Bone marrow aspirate smear
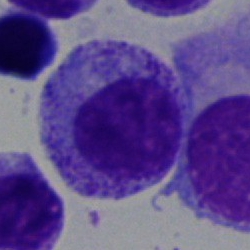
Morphology — myelocyte.